May-Grünwald-Giemsa stain; bone marrow aspirate smear; cell of interest centered in the field:
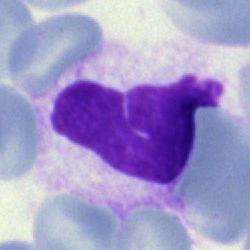
Morphological class — artifact.